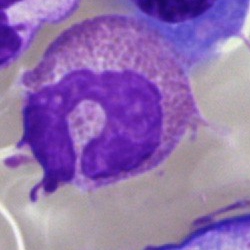

Single-cell crop from a bone marrow smear: eosinophil.